Peripheral blood smear. Romanowsky stain. Image size 400×400: 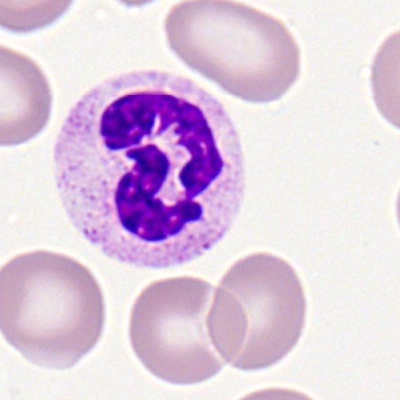

Cell = segmented neutrophil.